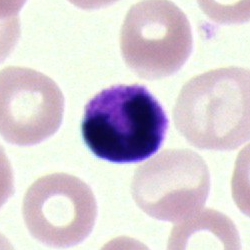

Bone marrow aspirate smear, cell at the center — artifact.